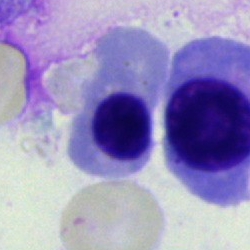 Morphological class — erythroblast.